250 by 250 pixels; bone marrow aspirate smear: 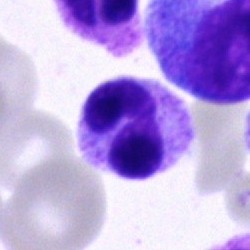The classification is neutrophil (segmented).